Bone marrow aspirate smear; cell of interest centered in the field.
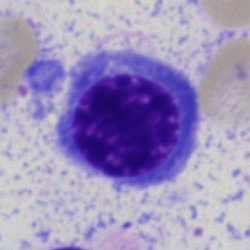Morphology consistent with an erythroblast.